Bone marrow smear: 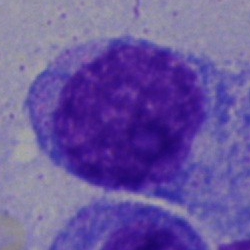Q: What is shown here?
A: This is a blast.